Peripheral blood film · cell of interest centered in the field · 100× objective, oil immersion
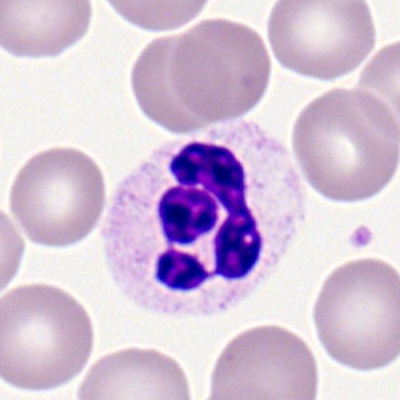
Morphology consistent with a polymorphonuclear neutrophil.